Bone marrow aspirate smear · 250 by 250 pixels · brightfield microscopy, 40× oil immersion:
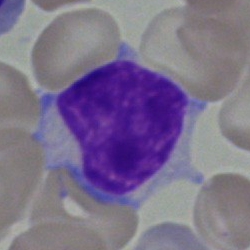 The cell shown is a lymphocyte.